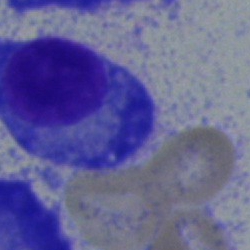

Morphology — plasmacyte.